Bone marrow aspirate smear; brightfield microscopy, 40× oil immersion; May-Grünwald-Giemsa stain.
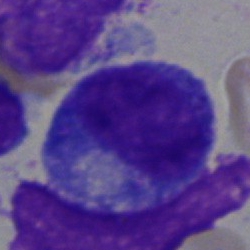
Q: What type of cell is this?
A: A progranulocyte.